Field centered on one cell. Bone marrow smear. Image size 250×250
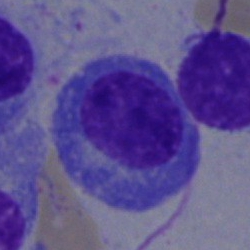
This is a plasma cell.